Bone marrow aspirate smear:
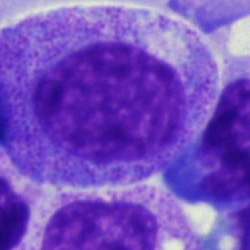
The classification is progranulocyte.